Brightfield microscopy, 40× oil immersion; MGG-stained; bone marrow smear: 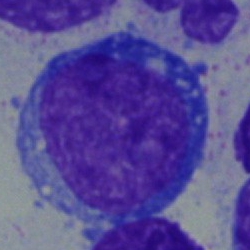

Cell type: blast.